Bone marrow smear — 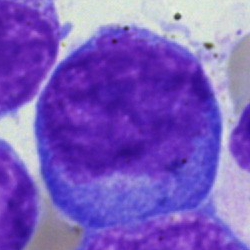Morphology consistent with a proerythroblast.